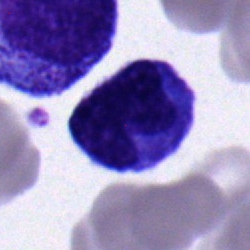Q: What is the morphological classification of this cell?
A: It is a monocyte.